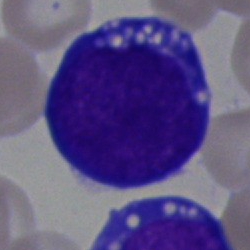
Q: What is the morphological classification of this cell?
A: It is a blast.